Brightfield, 40× oil-immersion objective. May-Grünwald-Giemsa/Pappenheim stain. Bone marrow smear
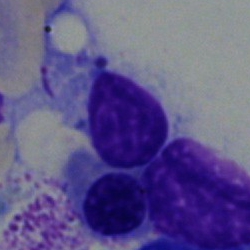 {"cell_type": "nucleated red cell", "lineage": "erythroid"}